Bone marrow smear:
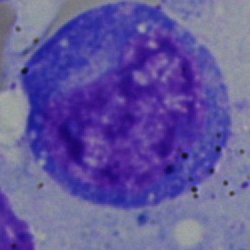
Morphology consistent with a promyelocyte.